Image size 250×250. Bone marrow smear — 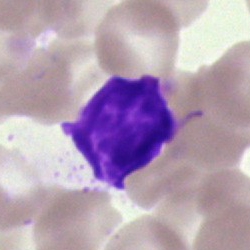
This is an artifact.